Bone marrow smear — 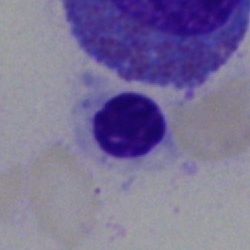{"cell_type": "erythroblast", "lineage": "erythroid"}